Bone marrow aspirate smear. 250×250 px — 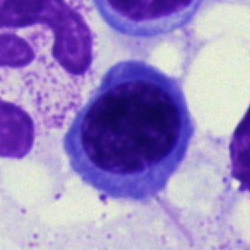Impression → nucleated red cell.